Brightfield, 40× oil-immersion objective; bone marrow smear.
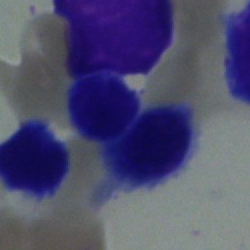
This is a lymphocyte.